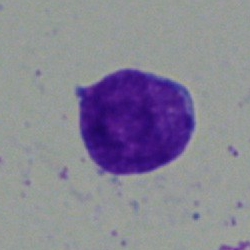The cell shown is a lymphocyte.